250×250 · Pappenheim-stained · bone marrow aspirate smear
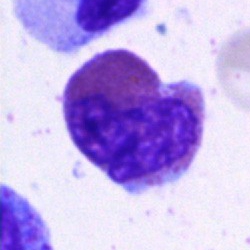 Specimen: bone marrow smear.
Cell: eosinophilic granulocyte.